Bone marrow smear:
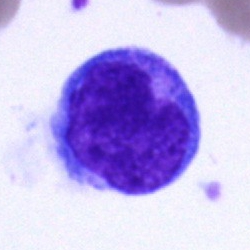 Blast cell.